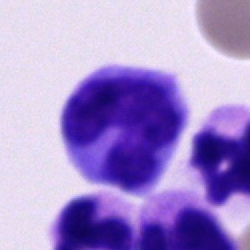 The cell shown is a monocyte.